Peripheral blood film:
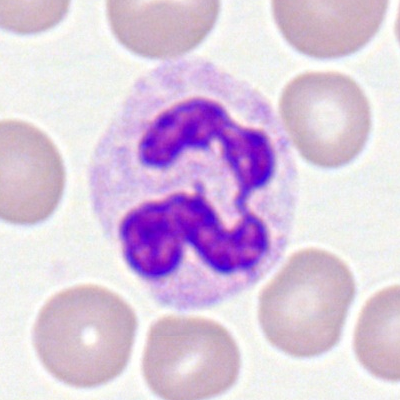{"cell_type": "neutrophil (segmented)"}